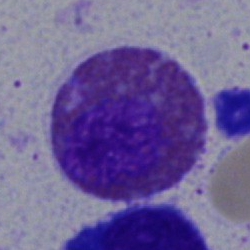
This is an eosinophilic granulocyte.